Brightfield microscopy, 40× oil immersion. Bone marrow smear: 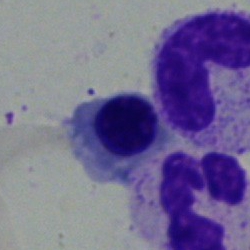 Morphological class = erythroblast.